Bone marrow smear: 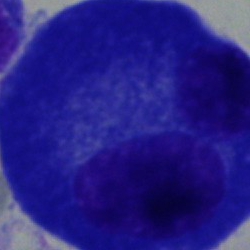

Morphology → plasma cell.